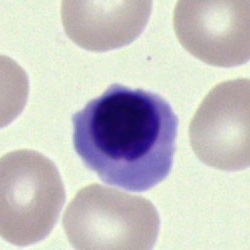 An erythroblast on a bone marrow smear.